Bone marrow aspirate smear
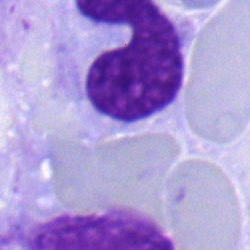 Impression → neutrophil (segmented).